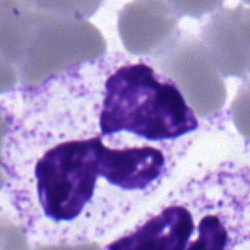Cell = neutrophil (segmented).